Cell of interest centered in the field. Bone marrow smear. MGG-stained.
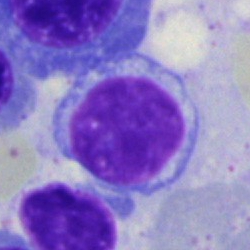 Morphological class: lymphocyte.